Bone marrow aspirate smear.
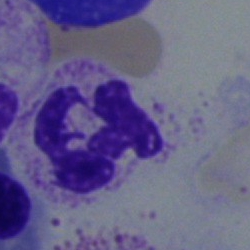
Cell type: segmented neutrophil.